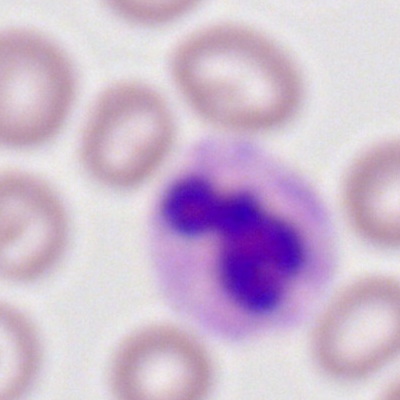 Q: What is shown here?
A: It is a polymorphonuclear neutrophil.